Bone marrow smear · brightfield, 40× oil-immersion objective: 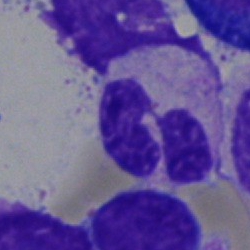

{"cell_type": "neutrophil (segmented)", "lineage": "myeloid"}